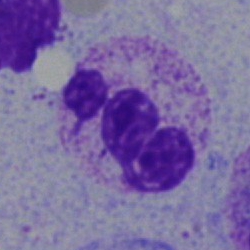

Bone marrow smear showing a segmented neutrophil.